Pappenheim-stained · bone marrow smear:
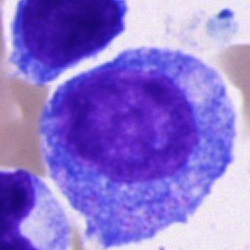

Q: What type of cell is this?
A: Progranulocyte.